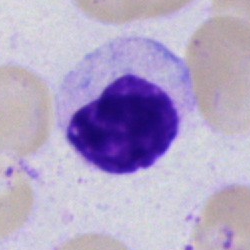The cell is artifact.